Field centered on one cell; peripheral blood film.
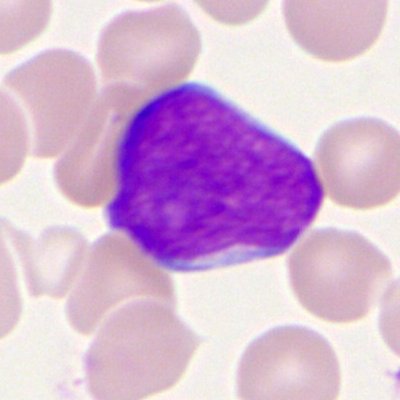 Cell type: myeloid blast.